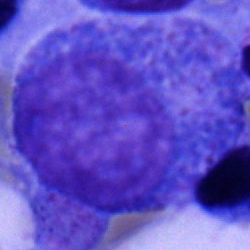 A promyelocyte on a bone marrow smear.